Bone marrow aspirate smear — 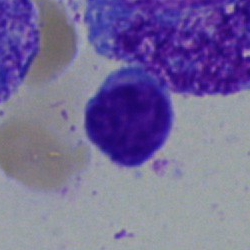
Cell at the center identified as a lymphocyte.